40× oil immersion. Bone marrow aspirate smear — 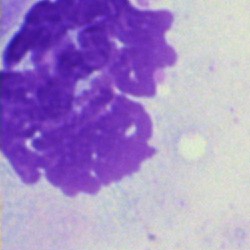Specimen: bone marrow aspirate smear.
Classification: artifact.